Bone marrow smear
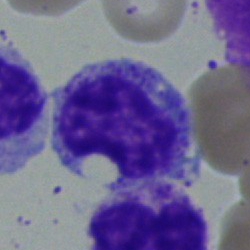Q: What cell is this?
A: This is a myelocyte.